Peripheral blood film:
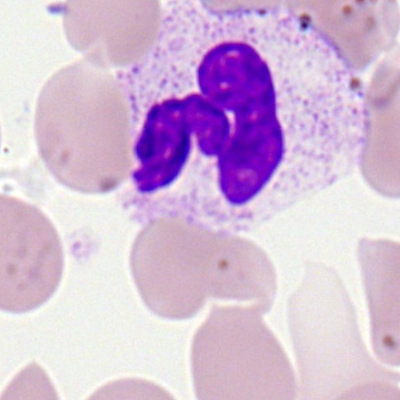 Specimen: peripheral blood film.
Cell type: neutrophil (segmented).
Lineage: myeloid.